Bone marrow aspirate smear:
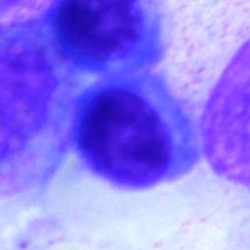A lymphocyte.